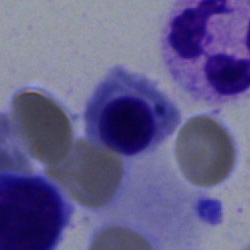
The cell type is nucleated red cell.